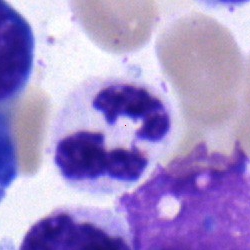
Segmented neutrophil.